Bone marrow smear
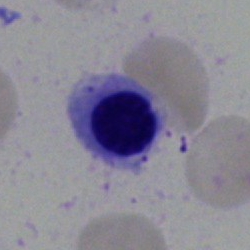 Impression — nucleated red blood cell.